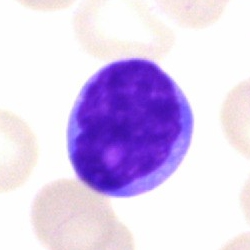Single-cell crop from a bone marrow smear: lymphocyte.